Bone marrow aspirate smear — 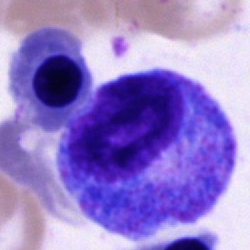Impression — progranulocyte.